Field centered on one cell; Romanowsky stain; peripheral blood smear.
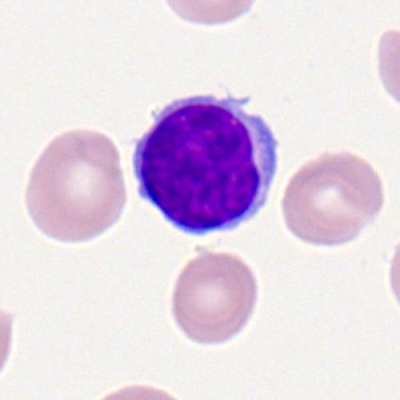 Classification — lymphocyte.